Brightfield, 40× oil-immersion objective; bone marrow aspirate smear.
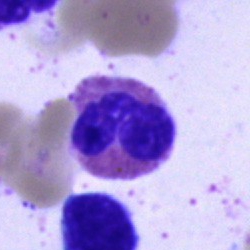Morphology consistent with an eosinophilic granulocyte.